Single-cell crop; bone marrow smear — 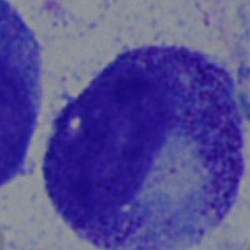
Impression — myelocyte.